Bone marrow aspirate smear — 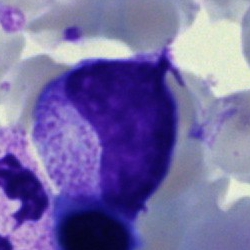Classification = metamyelocyte.